Bone marrow aspirate smear — 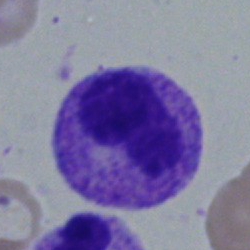 Classification: metamyelocyte.